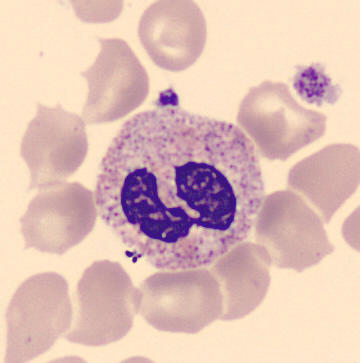

Image: Peripheral blood smear.

Cell type = neutrophil (segmented).